Bone marrow smear
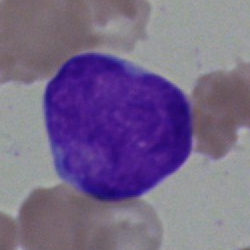
Cell: blast cell.